Bone marrow aspirate smear:
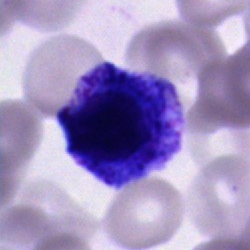Specimen: bone marrow smear.
Cell type: progranulocyte.
Lineage: myeloid.